Bone marrow aspirate smear; single-cell crop.
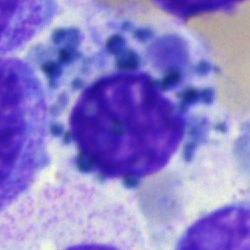
An artefact.